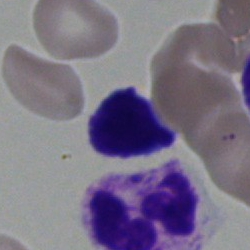 Morphology → lymphocyte.